Bone marrow smear · May-Grünwald-Giemsa/Pappenheim stain · image size 250×250 — 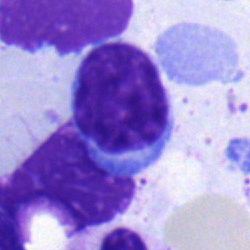
Showing a lymphocyte.